Peripheral blood smear. Automated cell imaging (CellaVision DM96): 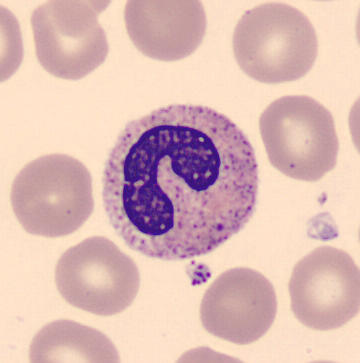Impression → band neutrophil.